Peripheral blood smear: 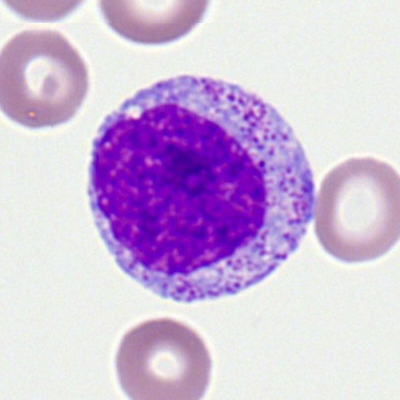 {"cell_type": "myelocyte", "lineage": "myeloid"}